Bone marrow aspirate smear · brightfield, 40× oil-immersion objective — 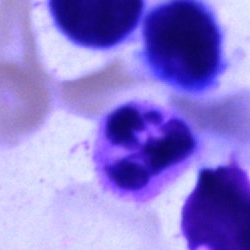

Morphology consistent with a polymorphonuclear neutrophil.